Bone marrow aspirate smear; 250×250: 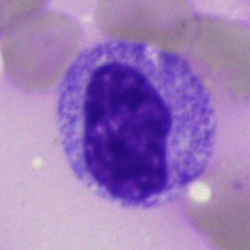 Metamyelocyte.